Bone marrow aspirate smear:
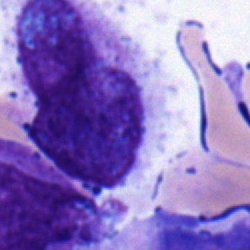
Q: Identify the cell.
A: Blast cell.